Brightfield microscopy, 40× oil immersion. Cropped around one cell. Bone marrow smear — 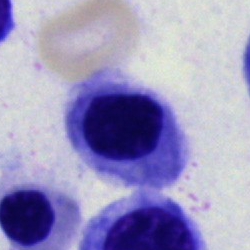

A normoblast.